250 by 250 pixels; bone marrow aspirate smear — 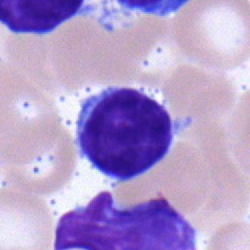

Specimen: bone marrow smear.
Cell type: lymphocyte.